Bone marrow aspirate smear.
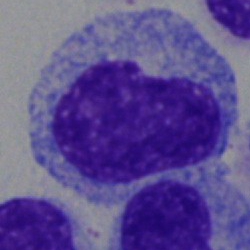 Cell = promyelocyte.